Peripheral blood smear: 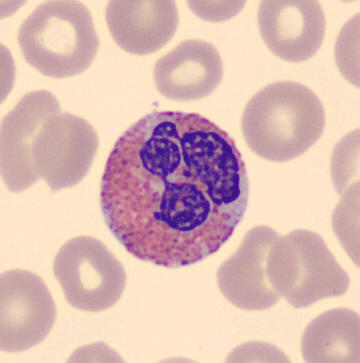
Q: What type of cell is this?
A: An eosinophilic granulocyte.